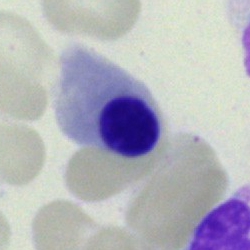

Classification = normoblast.